Bone marrow aspirate smear.
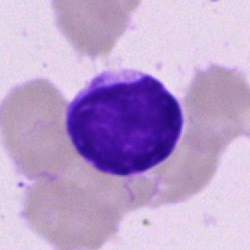
Impression → lymphocyte.